MGG-stained. Bone marrow aspirate smear — 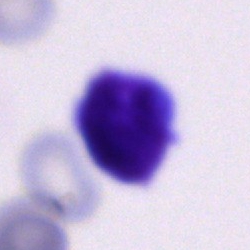Cell = unidentifiable cell.